MGG-stained; bone marrow aspirate smear: 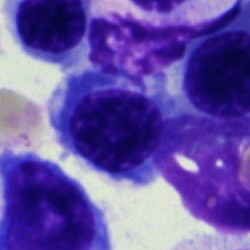 Morphology — nucleated red cell.